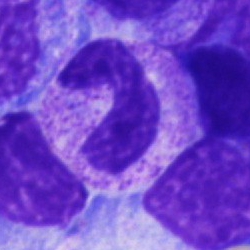 Q: Identify the cell.
A: A band neutrophil.